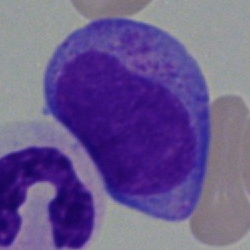

Morphological class: progranulocyte.